Peripheral blood film · Romanowsky stain · 400×400 — 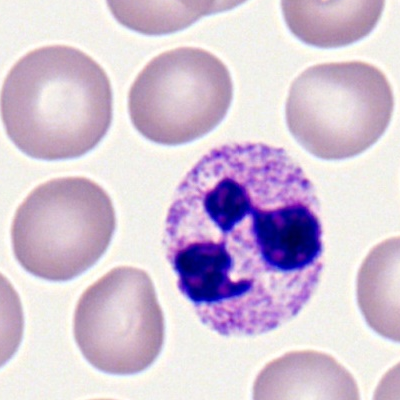

Q: Which cell type is shown here?
A: Segmented neutrophil.